Bone marrow smear:
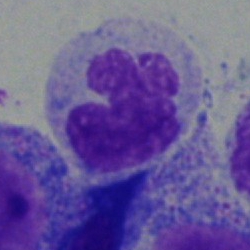

Cell type — monocyte.